Bone marrow aspirate smear:
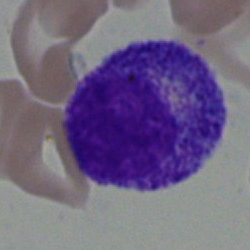
Cell type = myelocyte.